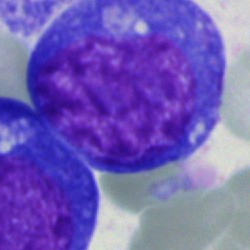

Impression — blast.